Bone marrow aspirate smear. 250×250:
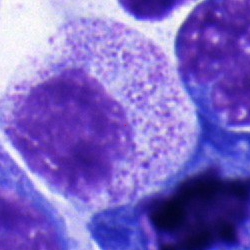Q: What is the morphological classification of this cell?
A: Myelocyte.